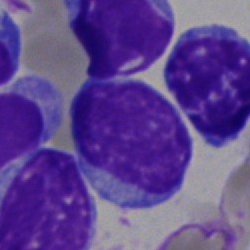
The cell shown is a lymphocyte.